Bone marrow aspirate smear. MGG-stained. Field centered on one cell — 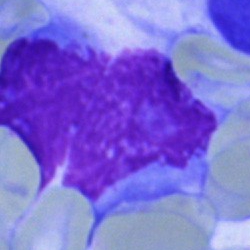
Artefact.